Bone marrow aspirate smear · brightfield, 40× oil-immersion objective · May-Grünwald-Giemsa stain: 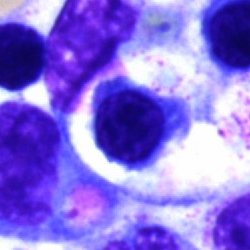Q: What is the morphological classification of this cell?
A: This is a nucleated red blood cell.